Peripheral blood smear
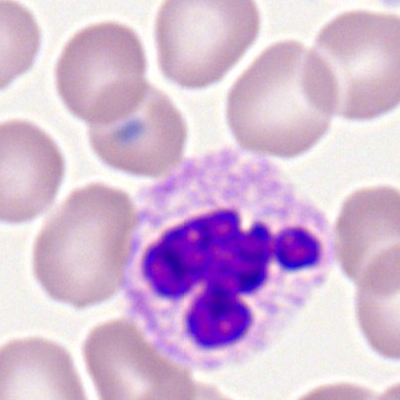Morphology — polymorphonuclear neutrophil.